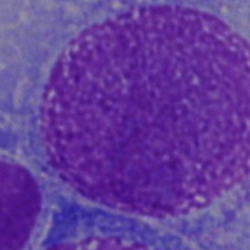
Morphological class = blast.